40× oil immersion. Bone marrow smear
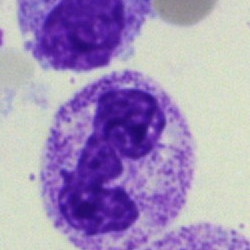 The cell type is segmented neutrophil.